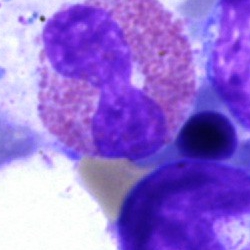

Impression → eosinophilic granulocyte.